Peripheral blood film
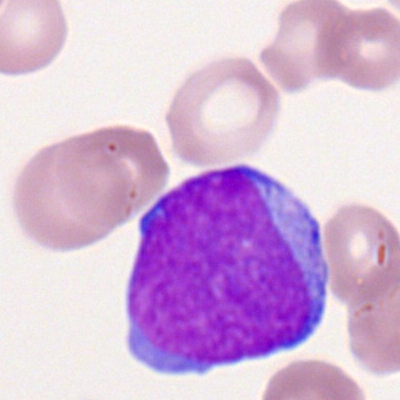Q: Which cell type is shown here?
A: A myeloid blast.